Peripheral blood smear — 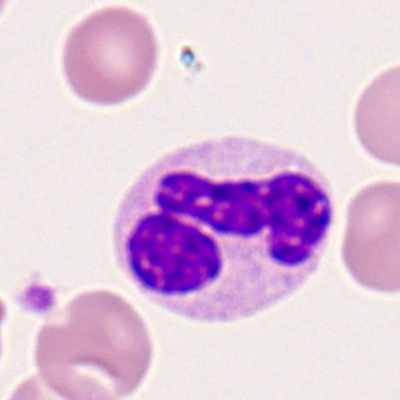 The cell shown is a segmented neutrophil.